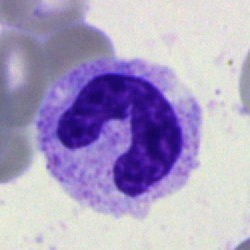

Classification: polymorphonuclear neutrophil.